Brightfield microscopy, 40× oil immersion; bone marrow smear:
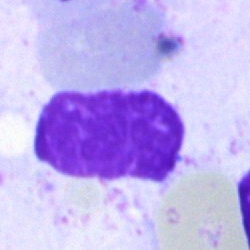

An artefact.